40× oil immersion. MGG-stained. Bone marrow aspirate smear:
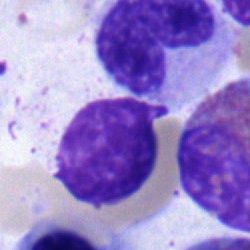

Specimen: bone marrow aspirate smear.
Cell type: band-form neutrophil.